Bone marrow aspirate smear.
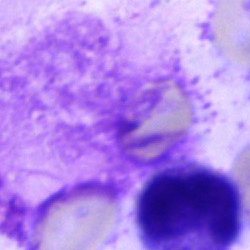
Morphological class — artifact.